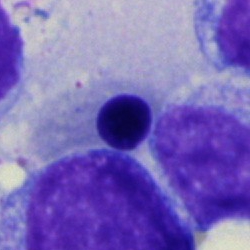
Q: What is the morphological classification of this cell?
A: Nucleated red cell.